Bone marrow smear: 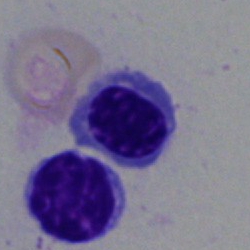Q: What cell is this?
A: This is a nucleated red cell.